Bone marrow aspirate smear: 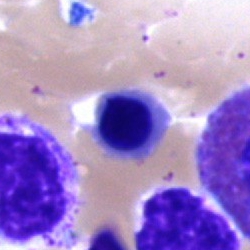

Classification — erythroblast.